Bone marrow smear: 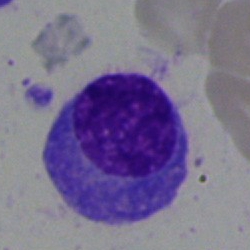
Q: What is the morphological classification of this cell?
A: It is a plasma cell.